Bone marrow smear: 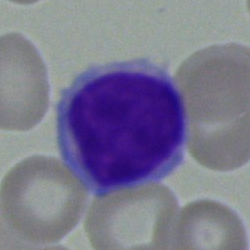{"cell_type": "lymphocyte", "lineage": "lymphoid"}